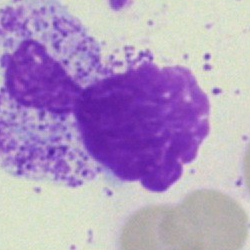Single-cell crop from a bone marrow smear: artifact.